Brightfield microscopy, 40× oil immersion. Bone marrow aspirate smear: 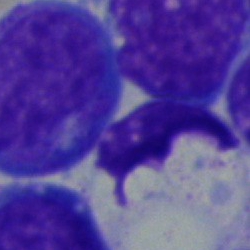Q: What type of cell is this?
A: A blast cell.